Bone marrow smear — 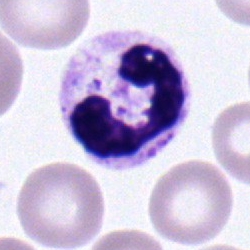{"cell_type": "polymorphonuclear neutrophil", "lineage": "myeloid"}